Bone marrow smear: 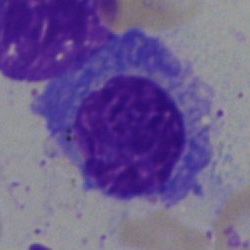

Morphology consistent with a plasma cell.